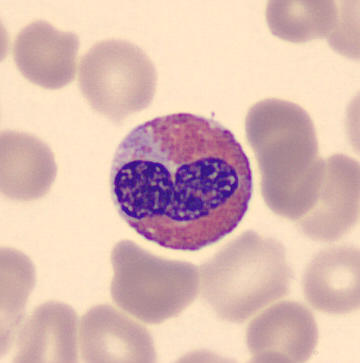 Morphological class = eosinophil.

Image: Cropped around one cell; peripheral blood smear.